Single-cell crop · bone marrow smear — 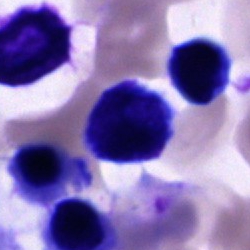Showing an unidentifiable cell.